40× objective, oil immersion. Bone marrow aspirate smear:
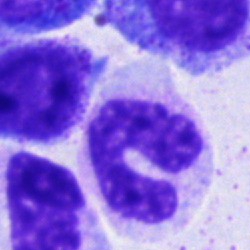 Q: What cell is this?
A: This is a band neutrophil.